Bone marrow smear.
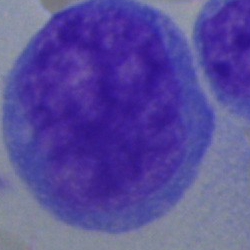
Classification: blast.